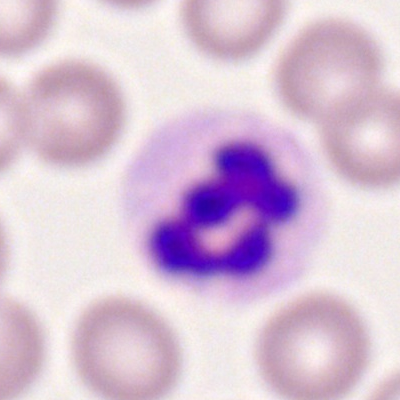Q: Identify the cell.
A: A neutrophil (segmented).